Bone marrow aspirate smear:
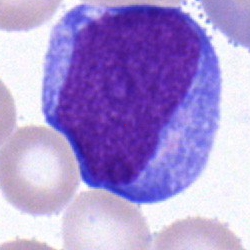

Cell at the center identified as a blast.